May-Grünwald-Giemsa stain; bone marrow smear
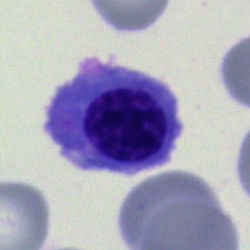 A nucleated red blood cell.